250×250 px. Bone marrow smear. Brightfield microscopy, 40× oil immersion: 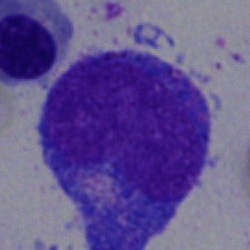
Cell: progranulocyte.